Cropped around one cell. Bone marrow smear. MGG-stained: 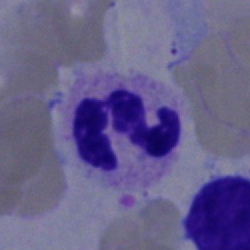 Specimen: bone marrow smear.
Cell: neutrophil (segmented).